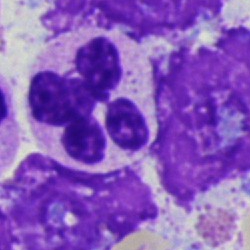 Cell: segmented neutrophil.